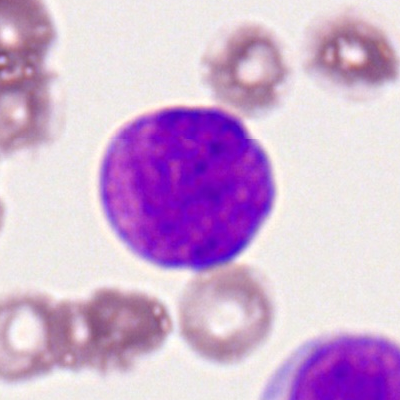

Q: What is shown here?
A: A myeloblast.